Bone marrow smear; 40× oil immersion; field centered on one cell:
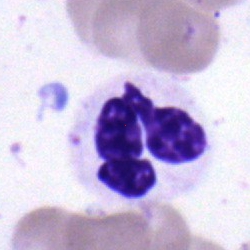 This is a neutrophil (segmented).